Bone marrow smear. 40× oil immersion. May-Grünwald-Giemsa/Pappenheim stain: 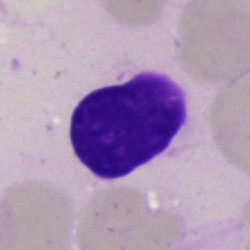Q: What is shown here?
A: An artefact.